Bone marrow smear.
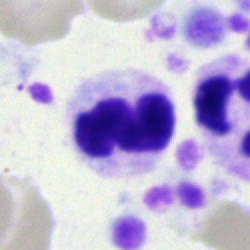
The morphological class is segmented neutrophil.